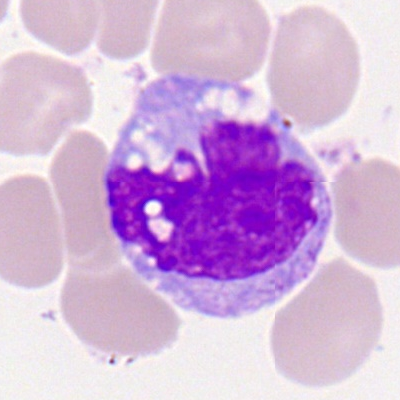

Specimen: peripheral blood smear.
Cell type: monocyte.
Lineage: myeloid.